40× objective, oil immersion. Bone marrow aspirate smear: 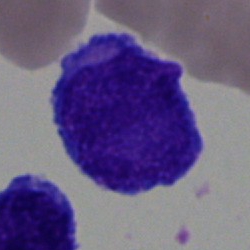Specimen: bone marrow smear.
Cell type: blast.